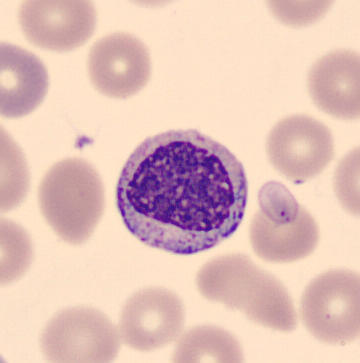

Acquisition: Peripheral blood smear · automated cell imaging (CellaVision DM96).

Impression — myelocyte.